250×250; bone marrow aspirate smear
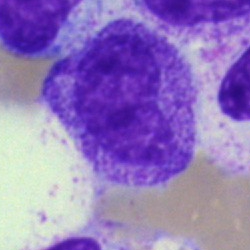 Cell type = metamyelocyte.